Bone marrow aspirate smear.
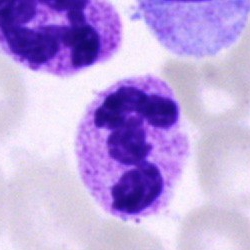
The cell shown is a segmented neutrophil.